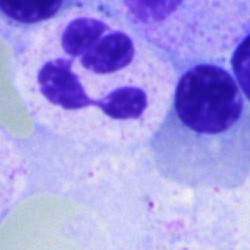The classification is neutrophil (segmented).